Bone marrow smear; May-Grünwald-Giemsa/Pappenheim stain; field centered on one cell
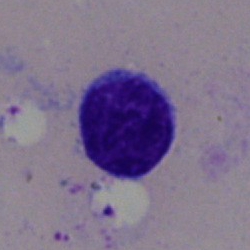 Showing a lymphocyte.